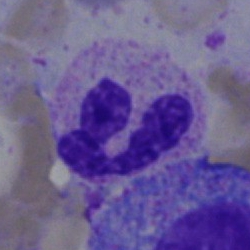Cell type: neutrophil (segmented).